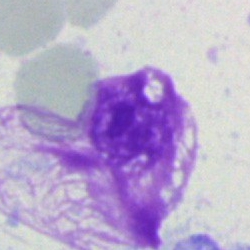An artifact on a bone marrow smear.